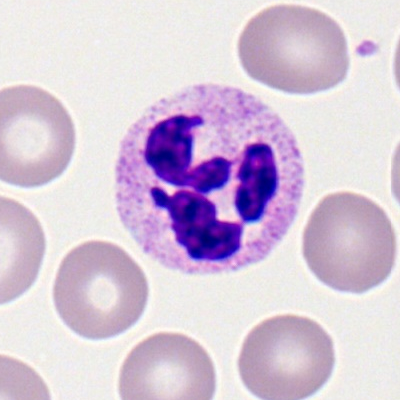
{"cell_type": "segmented neutrophil", "lineage": "myeloid"}